Bone marrow aspirate smear · May-Grünwald-Giemsa/Pappenheim stain — 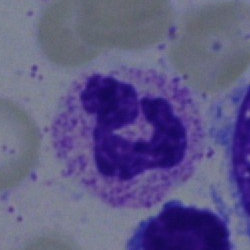
Cell: neutrophil (segmented).